Bone marrow aspirate smear.
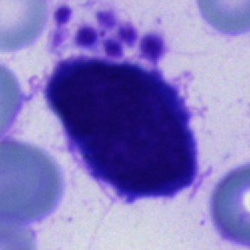 Q: Identify the cell.
A: An unidentifiable cell.